Bone marrow aspirate smear. 40× oil immersion.
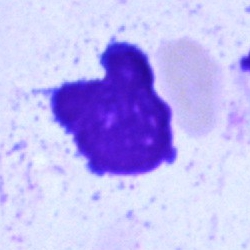
Specimen: bone marrow aspirate smear.
Cell: artefact.